Cropped around one cell. Brightfield, 40× oil-immersion objective. Bone marrow smear.
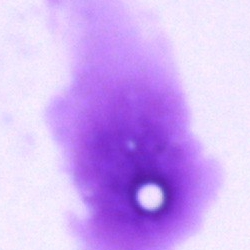Showing an artefact.